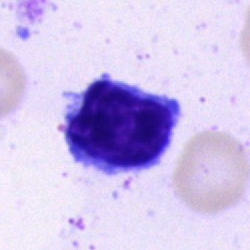 Q: Identify the cell.
A: Lymphocyte.